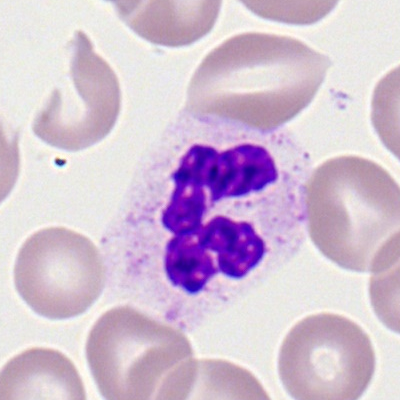The classification is segmented neutrophil.